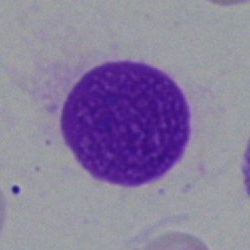
Classification = artifact.